Bone marrow smear — 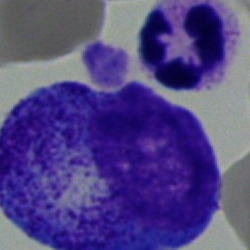 Morphology consistent with a progranulocyte.